Pappenheim-stained; bone marrow smear: 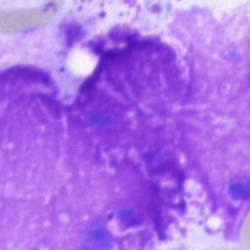

An artifact.